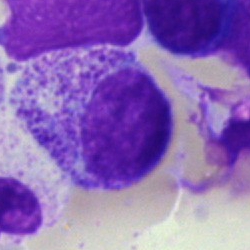 Bone marrow smear showing a myelocyte.